Pappenheim-stained. 250 by 250 pixels. Bone marrow aspirate smear: 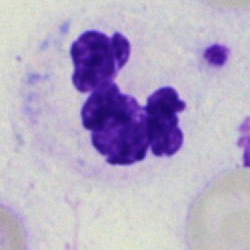

{"cell_type": "polymorphonuclear neutrophil", "lineage": "myeloid"}